250×250. Bone marrow aspirate smear. MGG-stained:
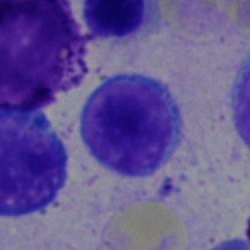
Specimen: bone marrow aspirate smear.
Cell: lymphocyte.